Bone marrow smear · 250×250: 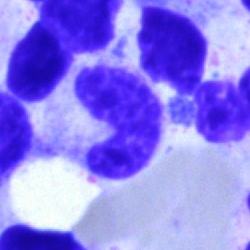 Q: Which cell type is shown here?
A: A band-form neutrophil.